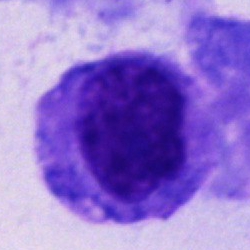Impression — other cell.